Bone marrow smear.
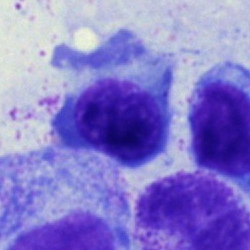
Morphology → normoblast.